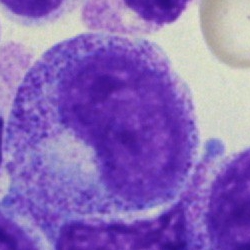 The cell shown is a progranulocyte.